Bone marrow smear: 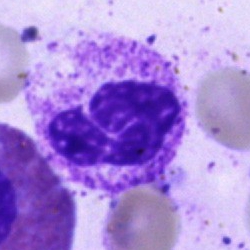 {"cell_type": "polymorphonuclear neutrophil"}